Single-cell crop · bone marrow smear.
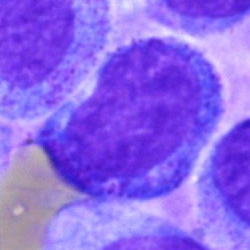
Specimen: bone marrow aspirate smear.
Morphological class: promyelocyte.
Lineage: myeloid.